May-Grünwald-Giemsa stain; bone marrow aspirate smear.
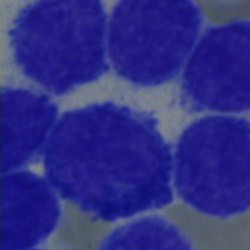 Cell at the center identified as a lymphocyte.